Bone marrow aspirate smear — 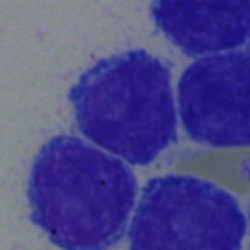

Impression → lymphocyte.